Bone marrow aspirate smear:
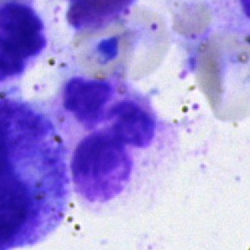

Showing a segmented neutrophil.